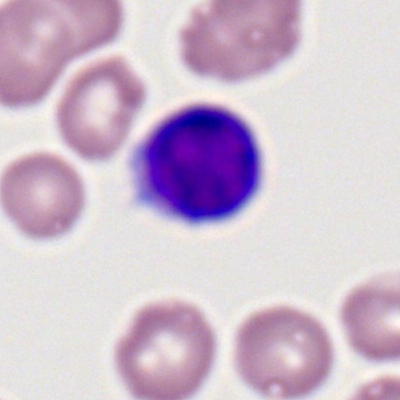

Cell at the center identified as a typical lymphocyte.